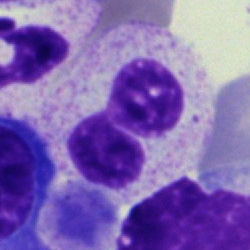Morphology consistent with a segmented neutrophil.